Bone marrow aspirate smear. Image size 250×250 — 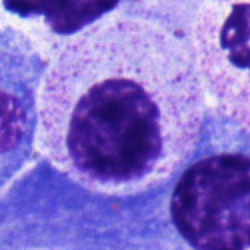 A myelocyte.